Brightfield, 40× oil-immersion objective; bone marrow aspirate smear; 250×250 — 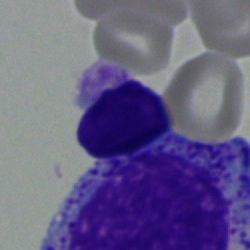

Morphological class: lymphocyte.